Bone marrow smear. 250×250 px
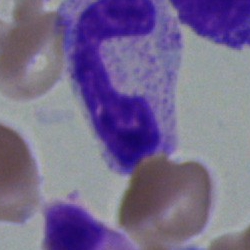

This is a neutrophil (segmented).